Pappenheim-stained. Brightfield, 40× oil-immersion objective. Bone marrow aspirate smear: 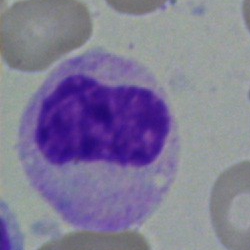

Metamyelocyte.